Bone marrow smear.
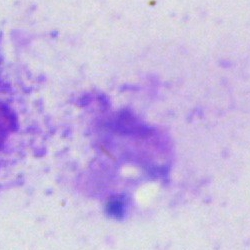

Specimen: bone marrow smear.
Classification: artefact.